Peripheral blood film. 100× oil immersion, 14.14 px/µm
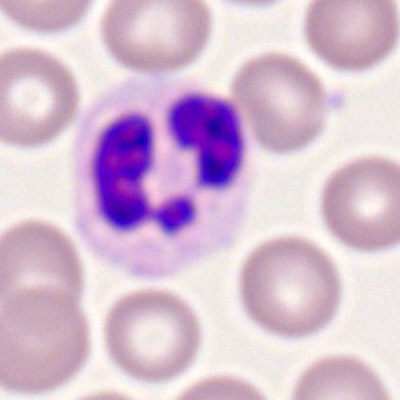
The cell shown is a neutrophil (segmented).